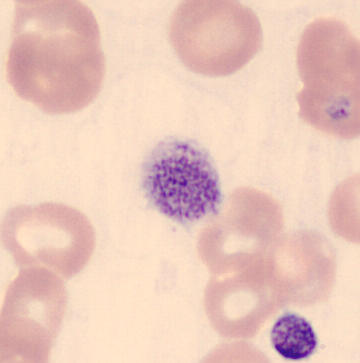

Identified as a thrombocyte. Image size 360×363; May-Grünwald-Giemsa-stained; peripheral blood smear.